Bone marrow smear; field centered on one cell:
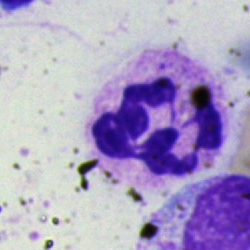Morphological class: neutrophil (segmented).